Bone marrow smear: 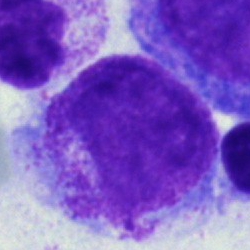
This is a myelocyte.